May-Grünwald-Giemsa stain. Bone marrow smear.
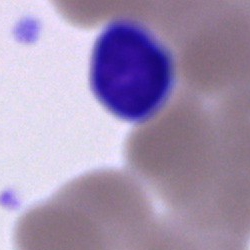

Cell = unidentifiable cell.